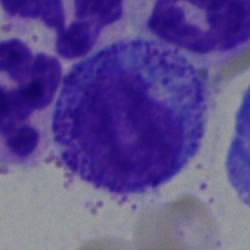 Progranulocyte.